Bone marrow aspirate smear: 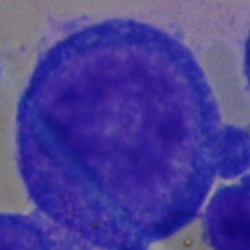

Morphological class — promyelocyte.